Bone marrow aspirate smear
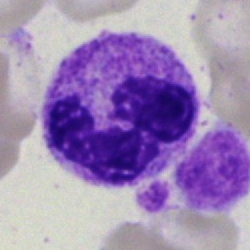Impression → segmented neutrophil.